Cropped around one cell. Bone marrow aspirate smear:
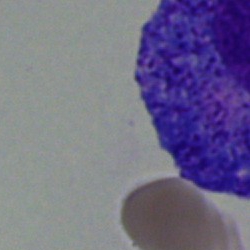

This is a promyelocyte.